Bone marrow aspirate smear — 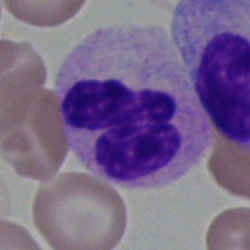
A polymorphonuclear neutrophil.